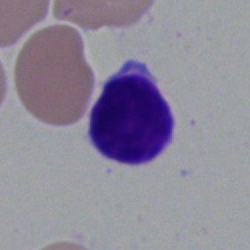Q: What is the morphological classification of this cell?
A: A lymphocyte.